Bone marrow aspirate smear — 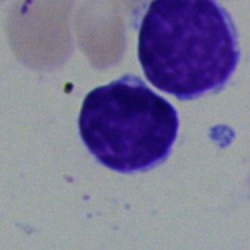 Showing a lymphocyte.